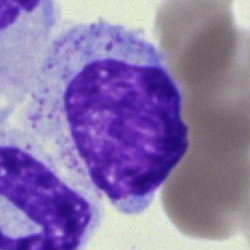

Myelocyte.